40× objective, oil immersion · bone marrow smear
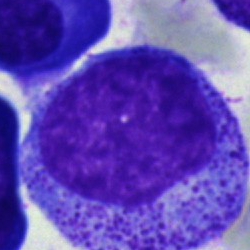
The cell is progranulocyte.